Bone marrow smear · Pappenheim-stained — 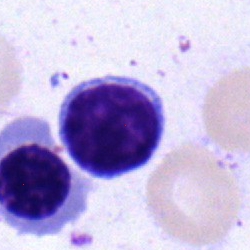
Cell type = lymphocyte.